Bone marrow aspirate smear
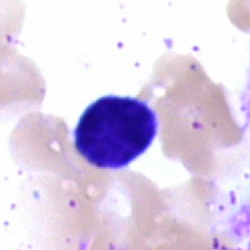Lymphocyte.